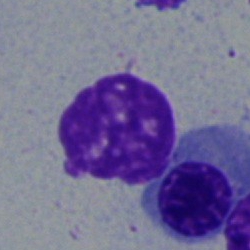

Q: Identify the cell.
A: Nucleated red cell.